Bone marrow aspirate smear:
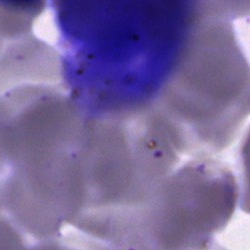
Impression — artefact.